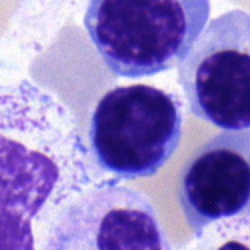
Lymphocyte.